May-Grünwald-Giemsa stain. Bone marrow aspirate smear:
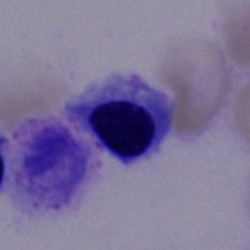

The morphological class is normoblast.